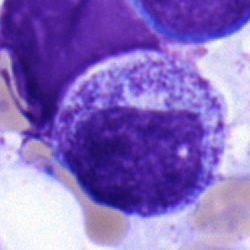Single-cell crop from a bone marrow smear: myelocyte.